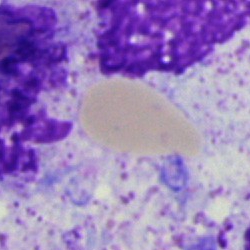
Morphology consistent with an artefact.